Bone marrow smear — 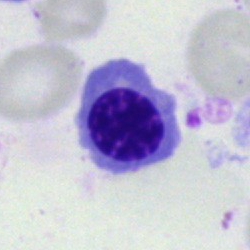
Classification: normoblast.